Bone marrow aspirate smear
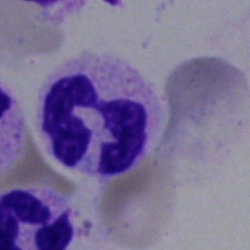 The cell type is polymorphonuclear neutrophil.